Bone marrow aspirate smear; field centered on one cell:
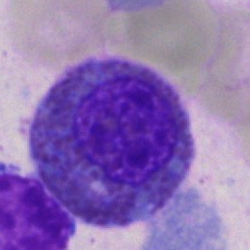 Q: What cell is this?
A: This is an eosinophilic granulocyte.